Bone marrow smear; 40× objective, oil immersion
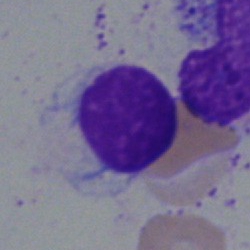 The cell shown is a lymphocyte.